Bone marrow aspirate smear: 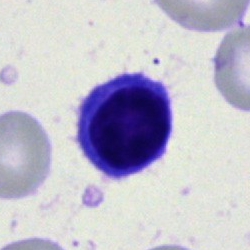

Morphological class = normoblast.